Bone marrow smear. Image size 250×250.
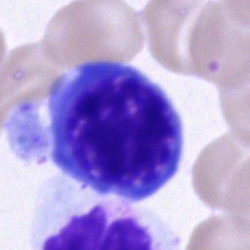

Nucleated red blood cell.